Peripheral blood smear; 400×400 px
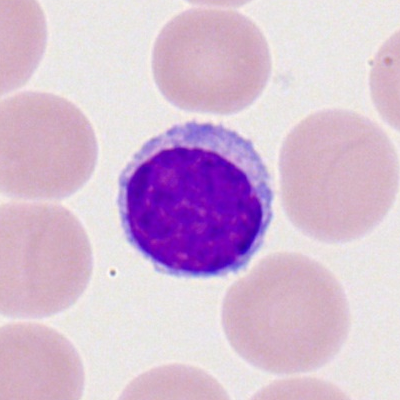Classification = lymphocyte.